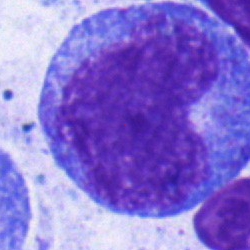
Single-cell crop from a bone marrow smear: promyelocyte.